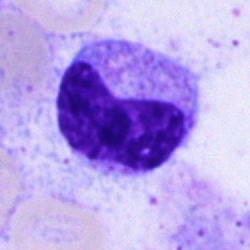

Showing a metamyelocyte.